Peripheral blood film. 400×400 px.
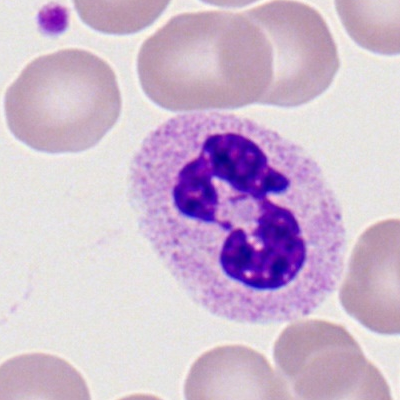
Morphological class — segmented neutrophil.